Bone marrow aspirate smear. Pappenheim-stained
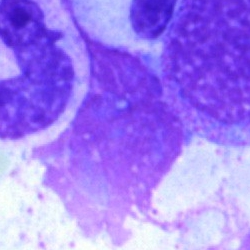

Q: What is shown here?
A: An artifact.